Cell of interest centered in the field. Bone marrow smear — 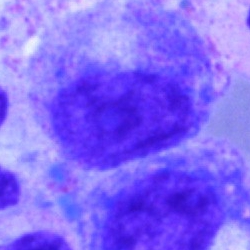 Cell = promyelocyte.